Bone marrow aspirate smear · Pappenheim-stained.
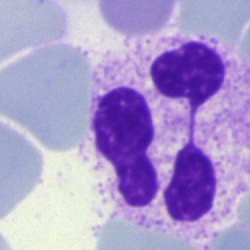 Cell at the center identified as a polymorphonuclear neutrophil.